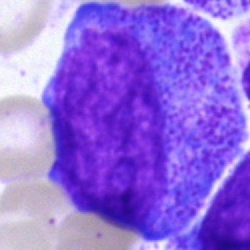

Cell = promyelocyte.